40× oil immersion; bone marrow aspirate smear; May-Grünwald-Giemsa stain.
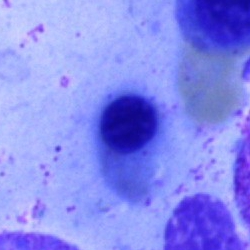

This is a nucleated red cell.